Bone marrow smear; MGG-stained; 250 by 250 pixels:
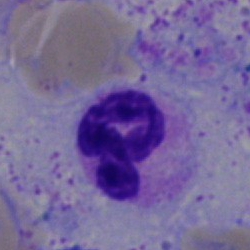 A neutrophil (segmented).